Peripheral blood smear:
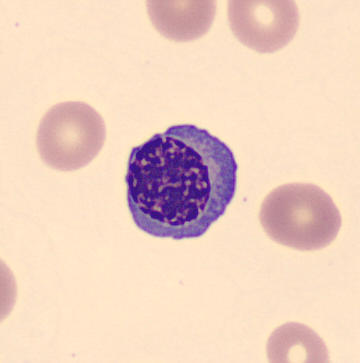 Morphology consistent with an erythroblast.